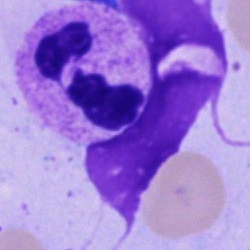
Bone marrow aspirate smear, cell at the center — segmented neutrophil.